Bone marrow aspirate smear.
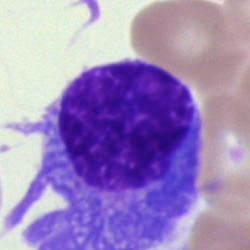Q: Identify the cell.
A: A plasmacyte.